Bone marrow aspirate smear:
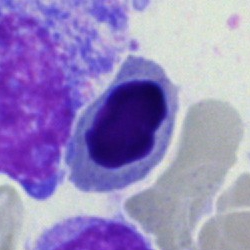
{"cell_type": "erythroblast", "lineage": "erythroid"}